Pappenheim-stained. Bone marrow aspirate smear:
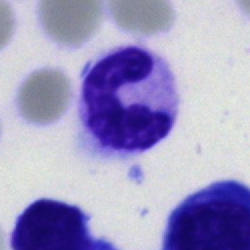
The cell is neutrophil (segmented).